40× objective, oil immersion · 250×250 px · bone marrow smear:
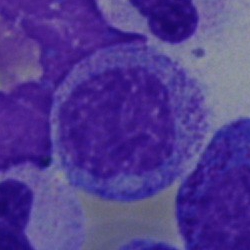 Q: What is shown here?
A: Myelocyte.